40× objective, oil immersion · bone marrow smear.
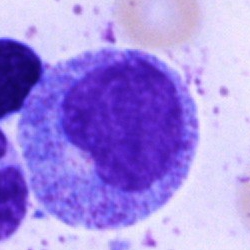Promyelocyte.